Peripheral blood smear.
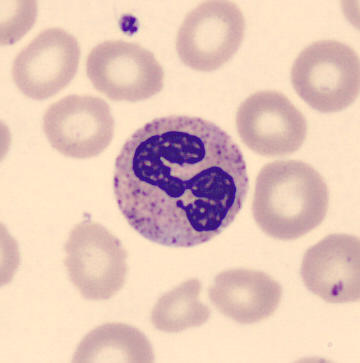 Segmented neutrophil.